Bone marrow aspirate smear — 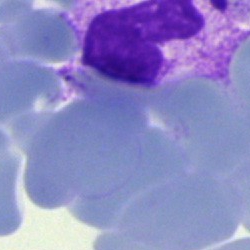
{"cell_type": "artefact"}